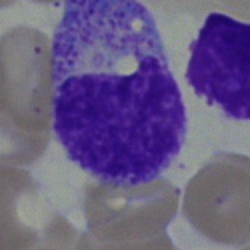 Specimen: bone marrow aspirate smear.
Cell type: myelocyte.
Lineage: myeloid.